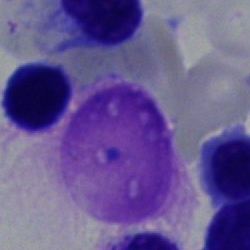

Morphological class — artifact.